Bone marrow aspirate smear. Cell of interest centered in the field — 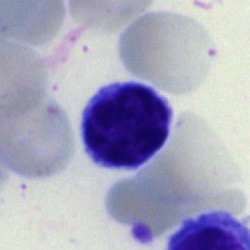

The classification is lymphocyte.